Bone marrow aspirate smear: 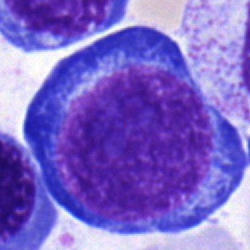The cell shown is a proerythroblast.